40× objective, oil immersion. Bone marrow smear — 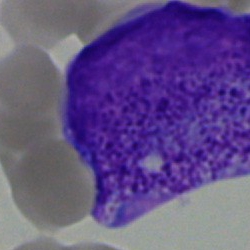 Blast cell.